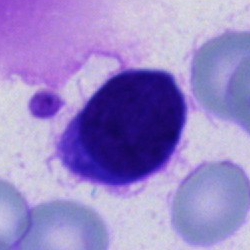
Bone marrow smear showing an unidentifiable cell.